Bone marrow smear — 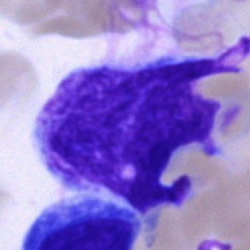

The cell is artifact.